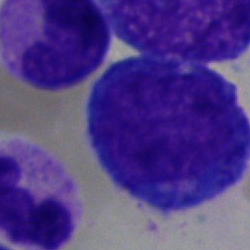 Classification — pronormoblast.